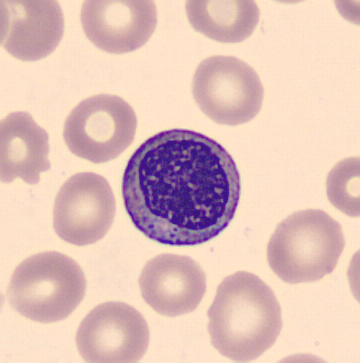Specimen: peripheral blood film.
Cell: myelocyte.